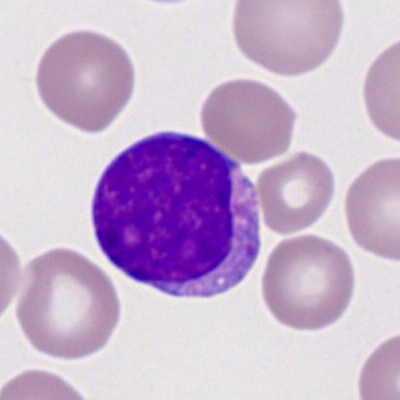A myeloid blast.